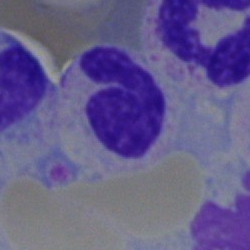
The cell shown is a band-form neutrophil.